Bone marrow aspirate smear; MGG-stained:
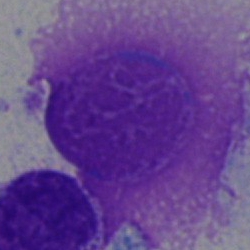 The cell is artefact.